Bone marrow aspirate smear.
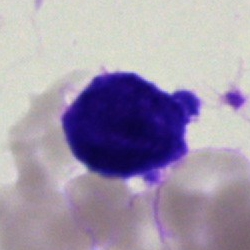
{"cell_type": "blast cell"}